Bone marrow aspirate smear; May-Grünwald-Giemsa stain; 250 by 250 pixels: 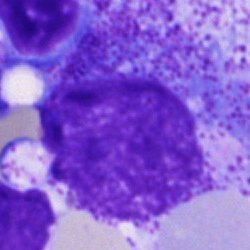 The cell shown is a promyelocyte.